Bone marrow aspirate smear: 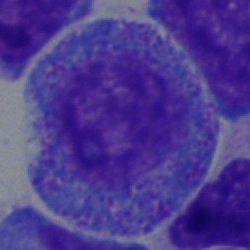 The cell shown is a promyelocyte.